Bone marrow aspirate smear:
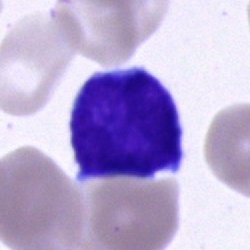
Cell — lymphocyte.